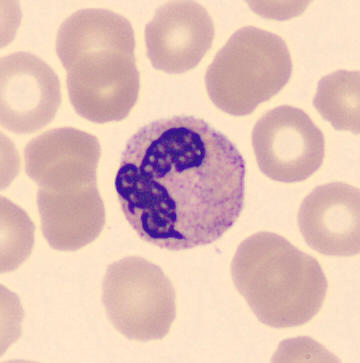 Morphological class = polymorphonuclear neutrophil.
Preparation: Automated cell imaging (CellaVision DM96). 360×363. Peripheral blood smear.